Romanowsky stain. 100× oil immersion. Peripheral blood smear.
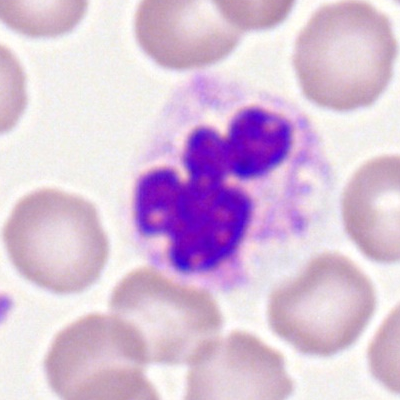
Cell type: neutrophil (segmented).